Image size 250×250 · bone marrow aspirate smear
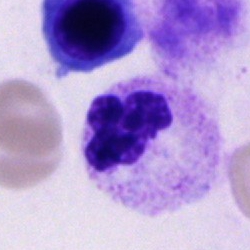
The cell shown is a segmented neutrophil.